Bone marrow smear — 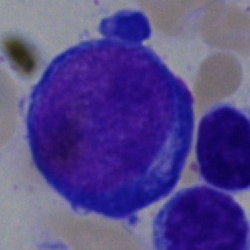
Classification: proerythroblast.